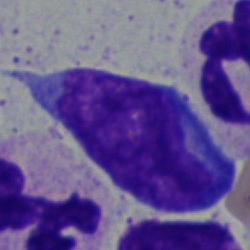

The morphological class is blast.